Pappenheim-stained; bone marrow aspirate smear; single-cell crop: 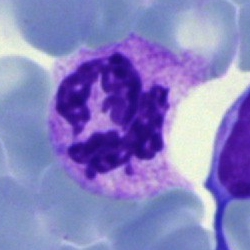

Showing a neutrophil (segmented).